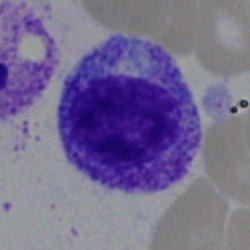

Bone marrow smear showing a myelocyte.